250×250 px; bone marrow smear — 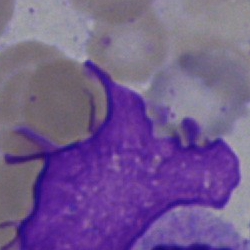{"cell_type": "artifact"}